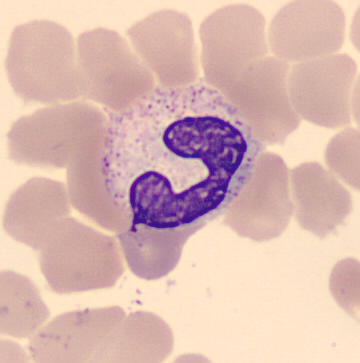
Acquisition: Peripheral blood smear; imaged on a CellaVision DM96 analyser.

Neutrophil (band).